40× oil immersion · Pappenheim-stained · bone marrow smear.
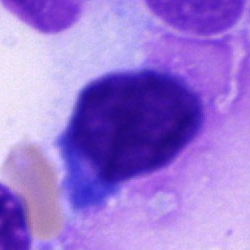Cell type — blast cell.